Bone marrow aspirate smear. Brightfield microscopy, 40× oil immersion. Pappenheim-stained
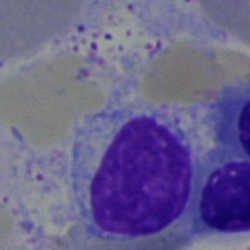

Q: What type of cell is this?
A: A lymphocyte.